Bone marrow aspirate smear — 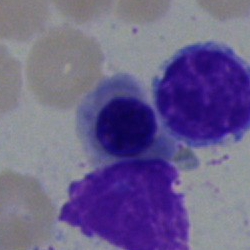The cell shown is an erythroblast.